Bone marrow smear; 250×250 px
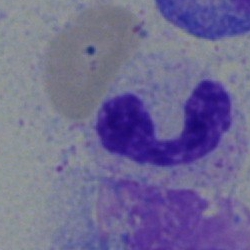
Morphological class — neutrophil (segmented).